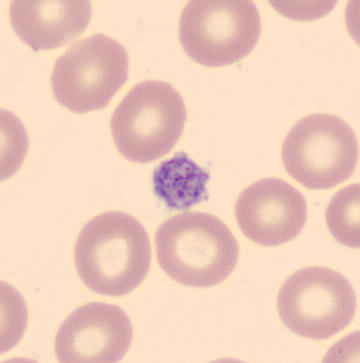360×363 px. Peripheral blood film.
Morphological class: platelet.